Bone marrow smear. May-Grünwald-Giemsa stain
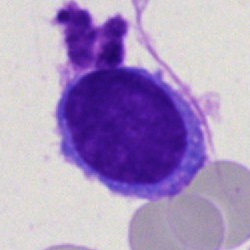
The cell type is lymphocyte.